Image size 400×400. Peripheral blood film.
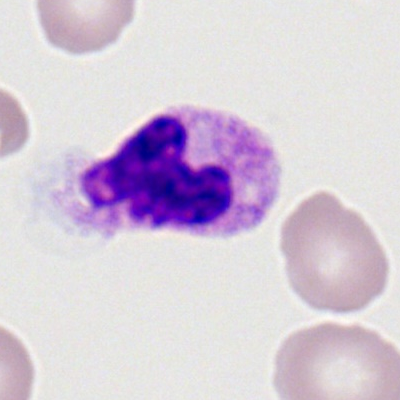 The morphological class is polymorphonuclear neutrophil.